Peripheral blood smear; 400×400 px.
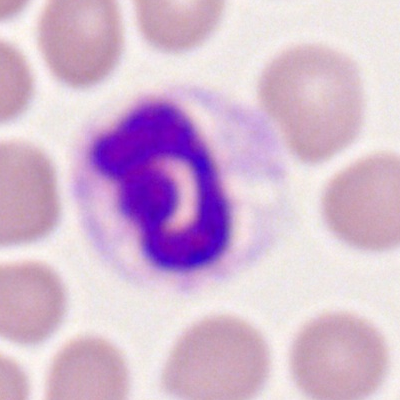
The cell shown is a polymorphonuclear neutrophil.